Bone marrow smear; 250×250 px: 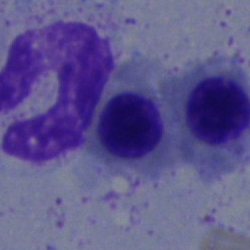

Classification: erythroblast.